Peripheral blood film:
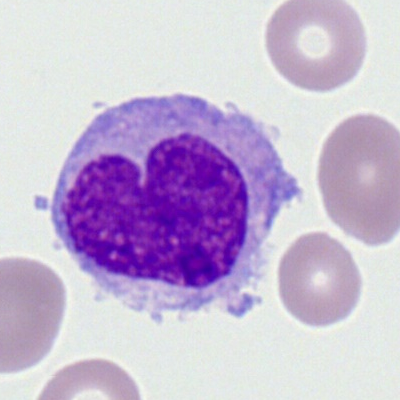

Cell at the center identified as a monocyte.